250×250; bone marrow smear: 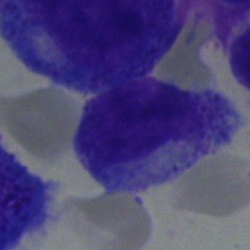Morphology → myelocyte.